40× oil immersion · bone marrow smear — 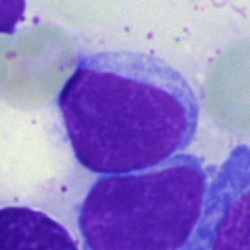

Impression → lymphocyte.